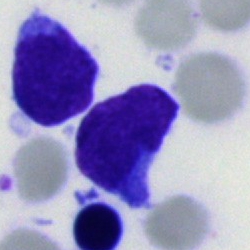A blast on a bone marrow smear.